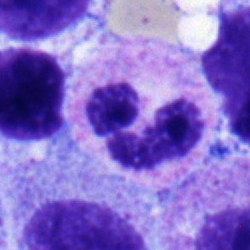
Impression → polymorphonuclear neutrophil.